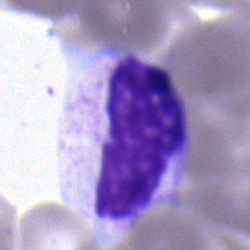

Morphology — metamyelocyte.